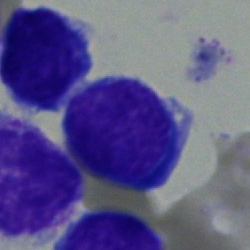 Cell type: blast cell.